Bone marrow smear: 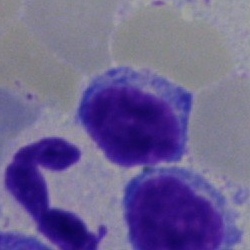Specimen: bone marrow smear.
Classification: lymphocyte.
Lineage: lymphoid.